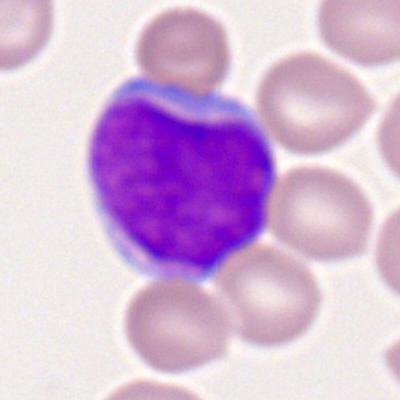
Morphological class: myeloblast.